Cell of interest centered in the field · peripheral blood film · 400×400.
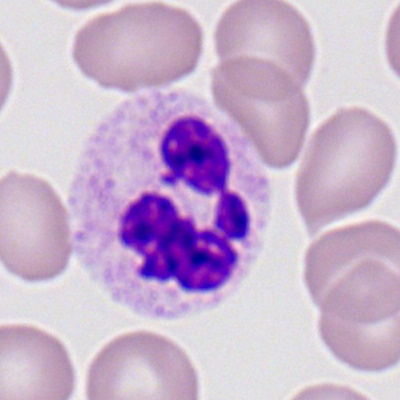

{"cell_type": "neutrophil (segmented)"}